Bone marrow aspirate smear; cropped around one cell — 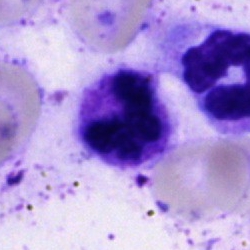 Specimen: bone marrow smear.
Cell: polymorphonuclear neutrophil.
Lineage: myeloid.